40× oil immersion · bone marrow smear:
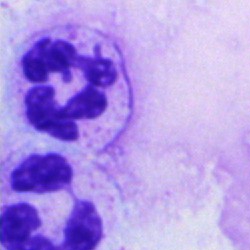

Q: What type of cell is this?
A: A neutrophil (segmented).